Bone marrow aspirate smear:
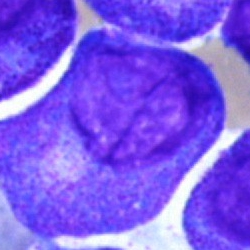
Morphology consistent with a promyelocyte.